250×250 px · bone marrow aspirate smear
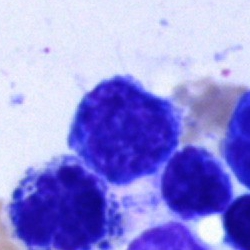
Q: What cell is this?
A: This is a lymphocyte.